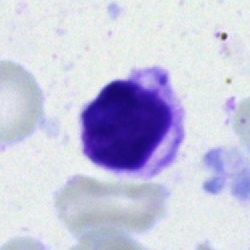Specimen: bone marrow smear.
Morphological class: unidentifiable cell.